Bone marrow smear; Pappenheim-stained — 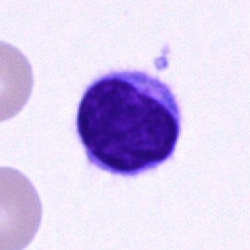
Cell = lymphocyte.